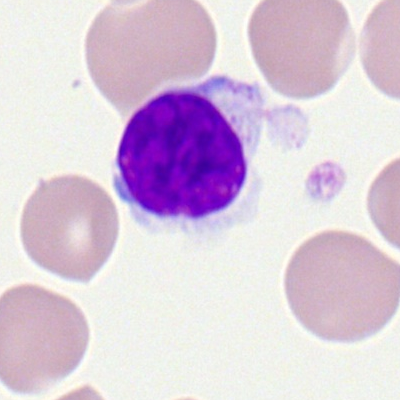
Morphology → typical lymphocyte.